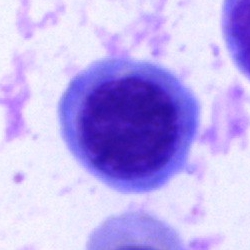
This is a normoblast.